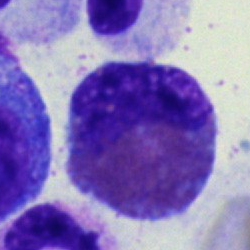
Morphology consistent with an eosinophilic granulocyte.